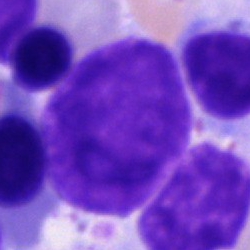

The morphological class is artefact.